Image size 250×250 · 40× objective, oil immersion · bone marrow smear
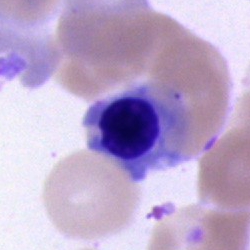
Impression → normoblast.